Peripheral blood film.
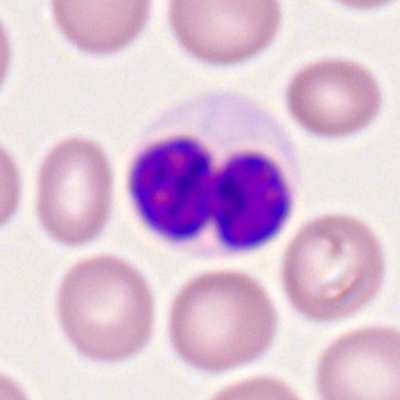 Impression → segmented neutrophil.